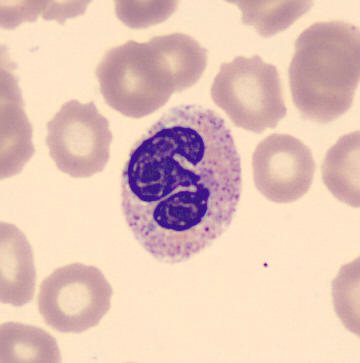

Cell: neutrophil (segmented).

Peripheral blood smear.